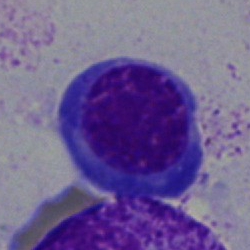
The cell shown is an erythroblast.